Image size 250×250; bone marrow smear
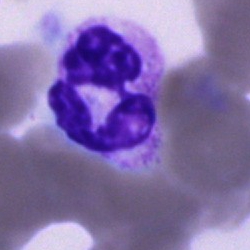

Specimen: bone marrow smear.
Classification: neutrophil (segmented).